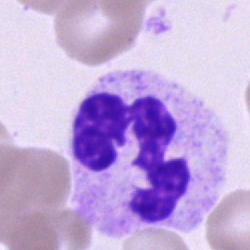Cell type — polymorphonuclear neutrophil.